Peripheral blood smear — 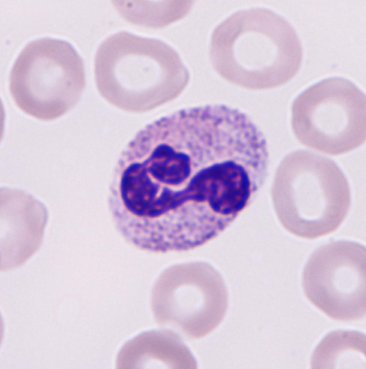Morphological class: neutrophil granulocyte.